Bone marrow aspirate smear: 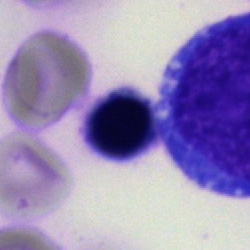
The morphological class is normoblast.